Peripheral blood film; automated cell imaging (CellaVision DM96); cropped around one cell
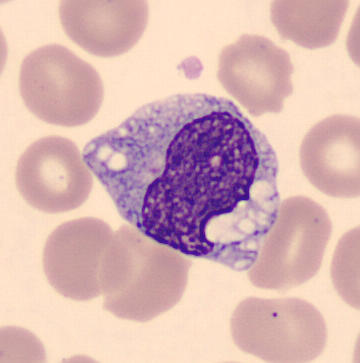

Morphology consistent with a monocyte.